Bone marrow aspirate smear. 40× objective, oil immersion. 250 by 250 pixels:
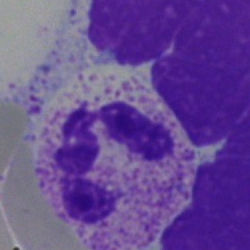
Showing a segmented neutrophil.